40× objective, oil immersion · bone marrow smear · single-cell crop.
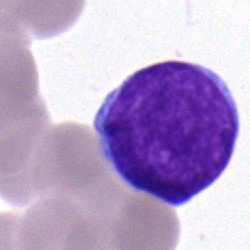 Cell type = blast cell.